Bone marrow smear — 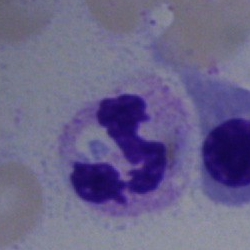This is a segmented neutrophil.